Bone marrow smear · image size 250×250.
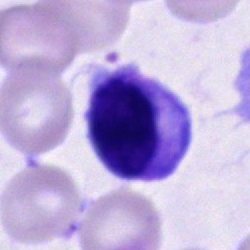 Morphology → unidentifiable cell.